Pappenheim-stained. 250 by 250 pixels. Bone marrow smear:
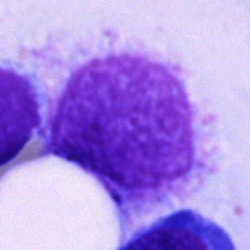

Q: What is shown here?
A: It is an artifact.